Bone marrow aspirate smear:
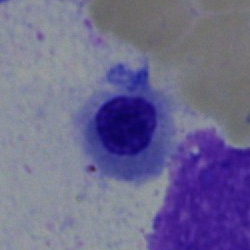Cell type — erythroblast.